Bone marrow aspirate smear:
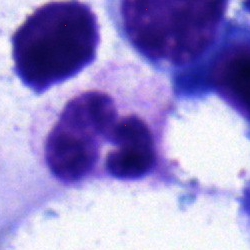 Specimen: bone marrow aspirate smear.
Morphological class: neutrophil (segmented).
Lineage: myeloid.